Peripheral blood smear.
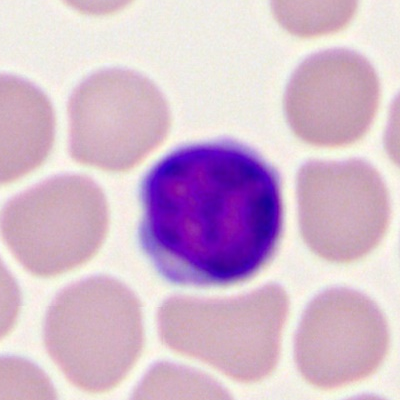

Cell — lymphocyte.